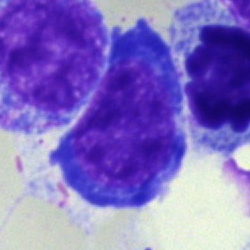 Normoblast.